Bone marrow aspirate smear; 40× oil immersion
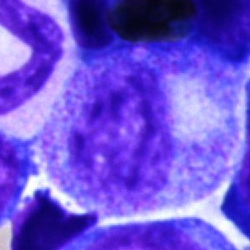
Q: What is shown here?
A: This is a promyelocyte.